Bone marrow smear — 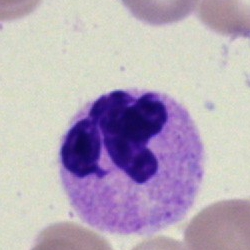Q: What type of cell is this?
A: It is a neutrophil (segmented).